Bone marrow aspirate smear:
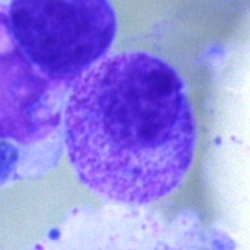

Specimen: bone marrow smear.
Morphological class: progranulocyte.